Bone marrow smear: 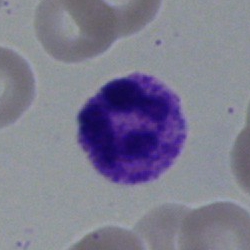
Morphology → neutrophil (segmented).